250 by 250 pixels. Field centered on one cell. Bone marrow aspirate smear.
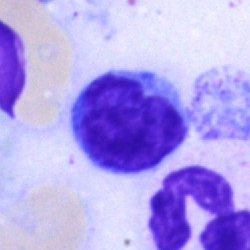
The cell shown is a lymphocyte.